Bone marrow aspirate smear: 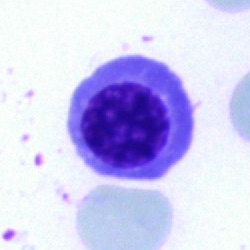Cell = nucleated red cell.